Bone marrow aspirate smear: 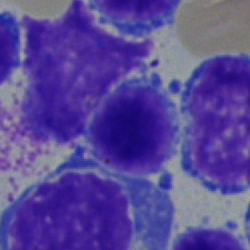Cell type = lymphocyte.